Bone marrow aspirate smear.
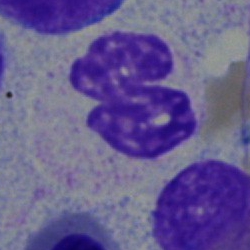 The cell type is polymorphonuclear neutrophil.